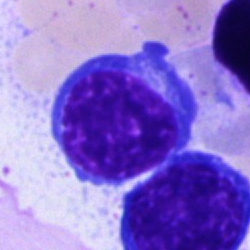
{"cell_type": "erythroblast"}